Bone marrow aspirate smear
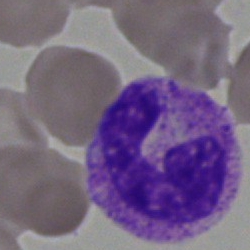 Q: Which cell type is shown here?
A: It is a polymorphonuclear neutrophil.